Bone marrow aspirate smear.
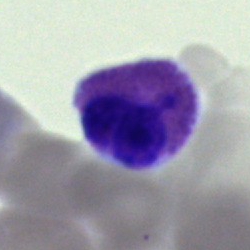

Classification = eosinophil.